Single-cell crop. Peripheral blood smear — 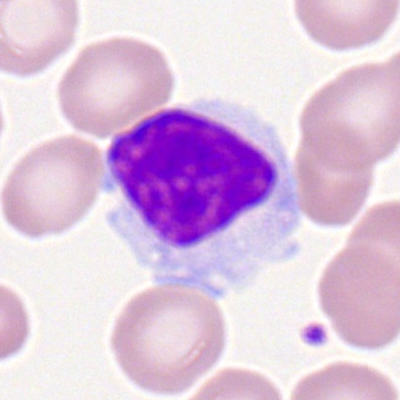 Morphology — lymphocyte.